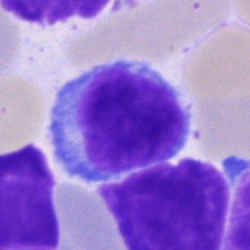

The cell shown is a lymphocyte.